Bone marrow smear — 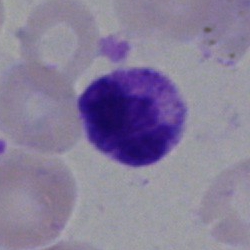

Q: What is shown here?
A: This is a polymorphonuclear neutrophil.